Bone marrow smear: 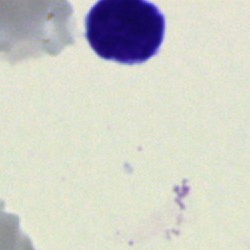 Impression — lymphocyte.